250×250. Bone marrow aspirate smear — 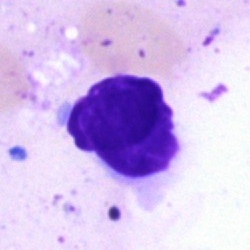

Cell type: artefact.